Field centered on one cell. Bone marrow smear — 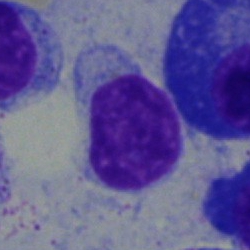
Classification: lymphocyte.